Field centered on one cell; peripheral blood film: 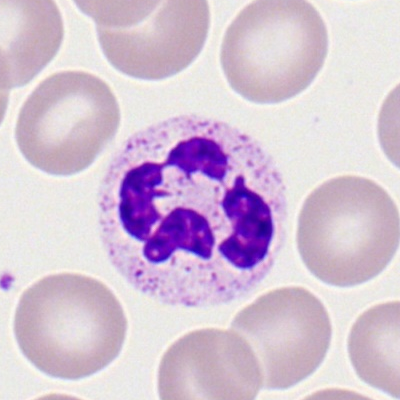 Showing a polymorphonuclear neutrophil.